Bone marrow aspirate smear · May-Grünwald-Giemsa/Pappenheim stain: 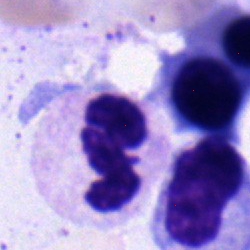Specimen: bone marrow smear.
Morphological class: segmented neutrophil.
Lineage: myeloid.